Image size 250×250 · field centered on one cell · bone marrow aspirate smear
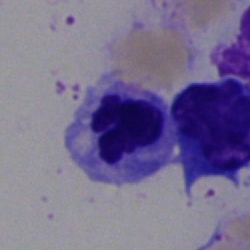Specimen: bone marrow aspirate smear.
Cell: nucleated red cell.
Lineage: erythroid.